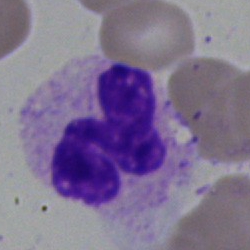 Cell: polymorphonuclear neutrophil.